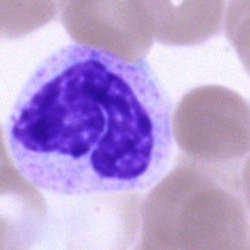

Impression — segmented neutrophil.